Bone marrow smear
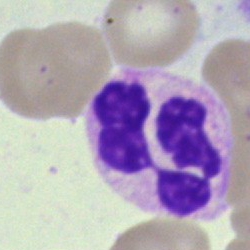Q: What cell is this?
A: A segmented neutrophil.